Bone marrow smear; 40× objective, oil immersion — 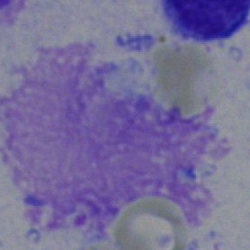 {"cell_type": "artefact"}